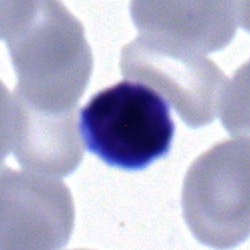 Morphological class: lymphocyte.